Peripheral blood smear.
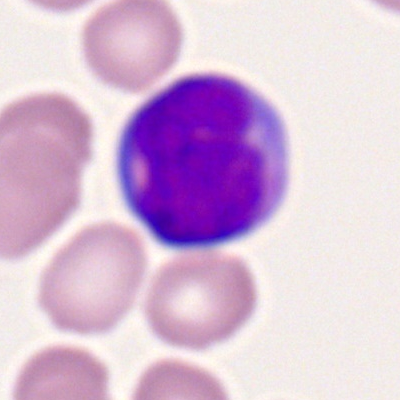

Morphology consistent with a myeloid blast.